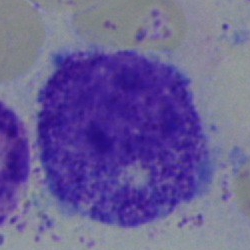
Cell type = myelocyte.